Bone marrow aspirate smear:
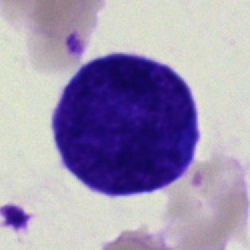

Cell at the center identified as a blast.